Cell of interest centered in the field. Bone marrow smear:
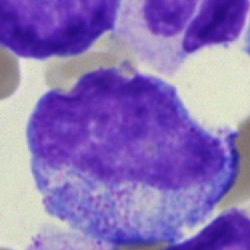 Cell — promyelocyte.